250×250; bone marrow smear.
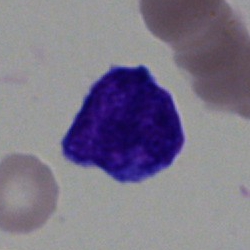

{"cell_type": "blast cell"}